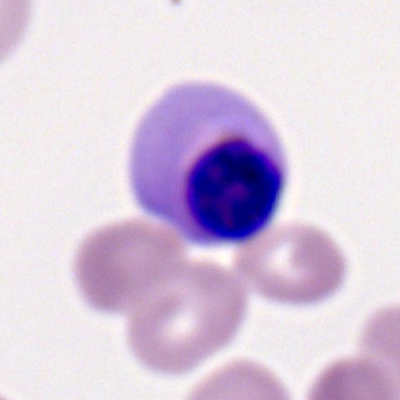

Q: Which cell type is shown here?
A: It is an erythroblast.